Peripheral blood smear:
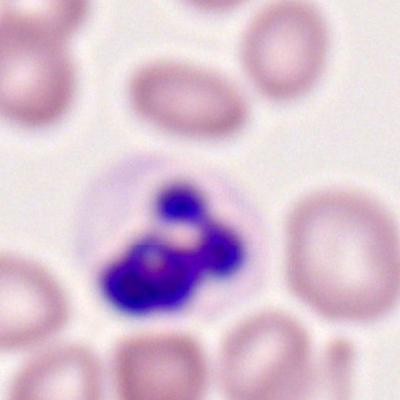

Specimen: peripheral blood smear.
Morphological class: polymorphonuclear neutrophil.
Lineage: myeloid.